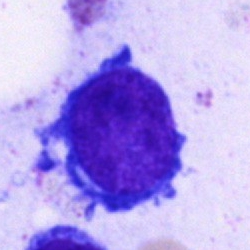Morphology consistent with a pronormoblast.